Bone marrow smear:
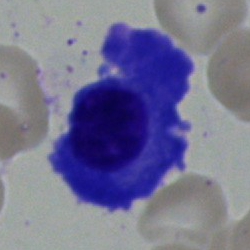

Impression — plasma cell.